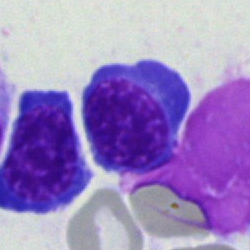

Q: What cell is this?
A: This is a nucleated red cell.